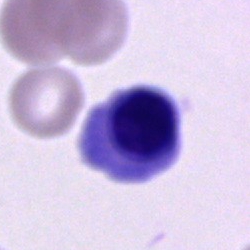

This is an unidentifiable cell.